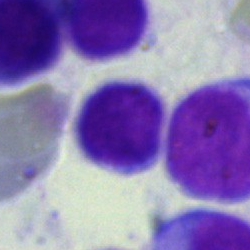 Q: What is shown here?
A: It is a lymphocyte.